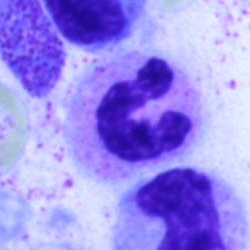
Morphological class — polymorphonuclear neutrophil.